Bone marrow aspirate smear
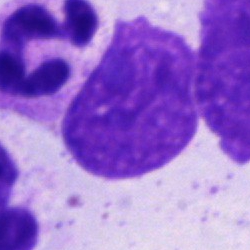 Artefact.